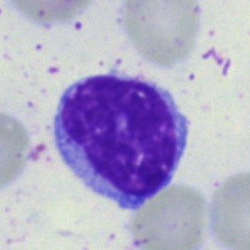The classification is lymphocyte.